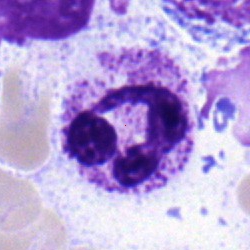 {"cell_type": "segmented neutrophil", "lineage": "myeloid"}